Bone marrow aspirate smear
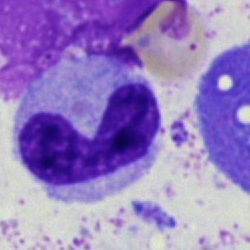Cell: band-form neutrophil.